Single-cell crop · May-Grünwald-Giemsa stain · bone marrow smear:
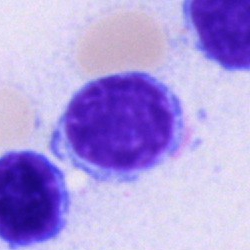 Q: Identify the cell.
A: Lymphocyte.